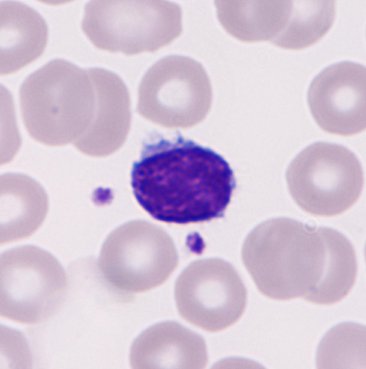Q: What is the morphological classification of this cell?
A: Lymphocyte. Image: Peripheral blood film.